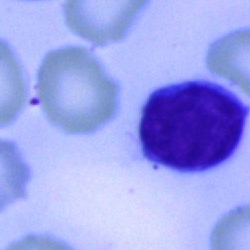 Morphological class — lymphocyte.